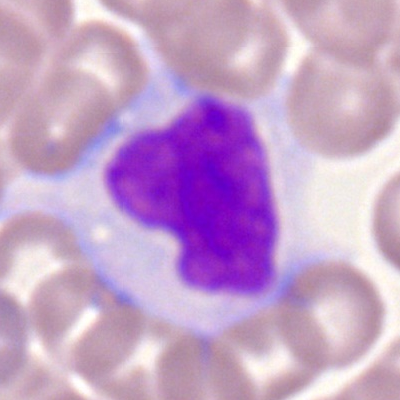Specimen: peripheral blood smear.
Cell type: monocyte.